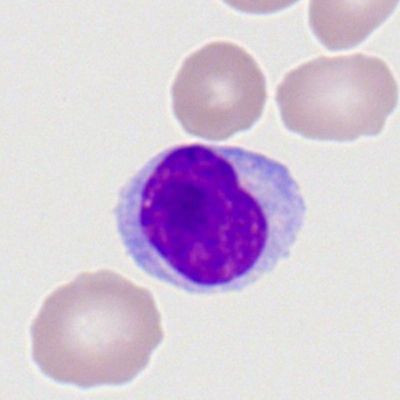 Classification — lymphocyte.